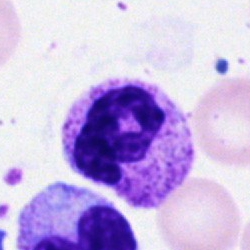 Q: Identify the cell.
A: A segmented neutrophil.